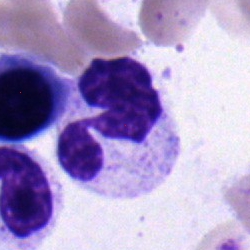 Classification — polymorphonuclear neutrophil.